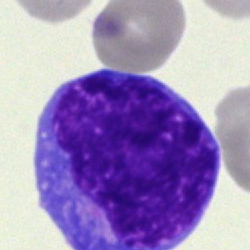Bone marrow aspirate smear, cell at the center — blast cell.